Single-cell crop; bone marrow aspirate smear: 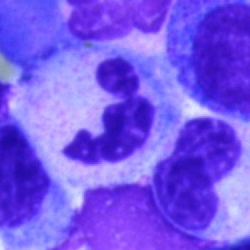
Q: What type of cell is this?
A: A neutrophil (segmented).